40× objective, oil immersion · bone marrow aspirate smear:
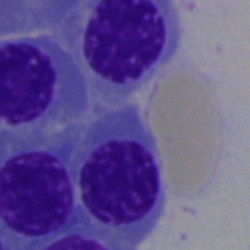 Classification — nucleated red cell.